May-Grünwald-Giemsa/Pappenheim stain. Bone marrow smear:
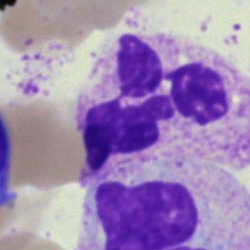 Polymorphonuclear neutrophil.